Bone marrow smear; brightfield microscopy, 40× oil immersion — 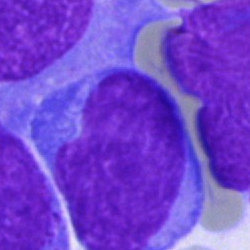
Cell at the center identified as a blast.